250×250; bone marrow aspirate smear; brightfield, 40× oil-immersion objective: 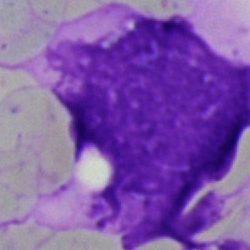
Q: What is shown here?
A: An artifact.